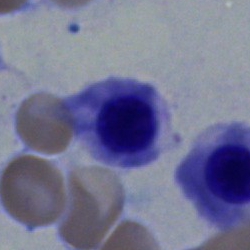
Bone marrow smear showing a normoblast.